Bone marrow aspirate smear
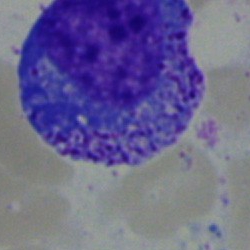 The cell shown is a promyelocyte.